Romanowsky-type stain. Image size 400×400. Peripheral blood smear.
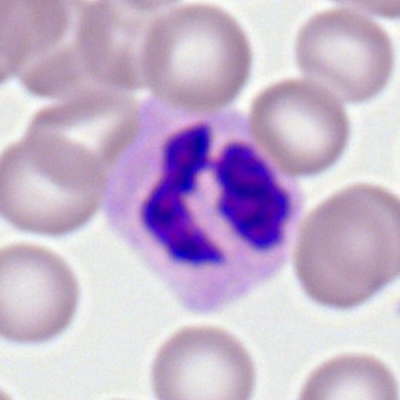
Q: Which cell type is shown here?
A: A neutrophil (segmented).